Peripheral blood smear — 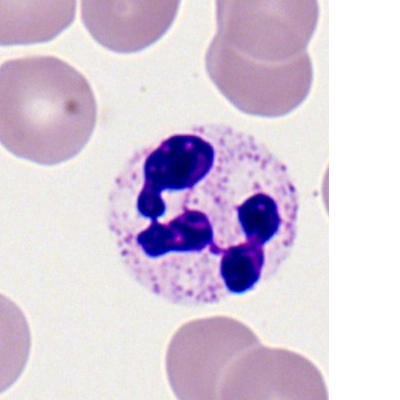
Specimen: peripheral blood film.
Morphological class: polymorphonuclear neutrophil.
Lineage: myeloid.